Bone marrow smear:
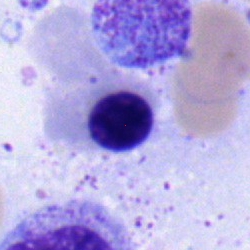

The cell shown is a monocyte.